40× objective, oil immersion; bone marrow aspirate smear
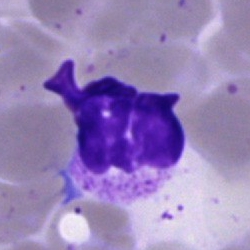Impression → artifact.